Bone marrow aspirate smear; 40× objective, oil immersion — 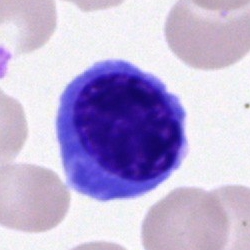Specimen: bone marrow aspirate smear.
Classification: normoblast.
Lineage: erythroid.